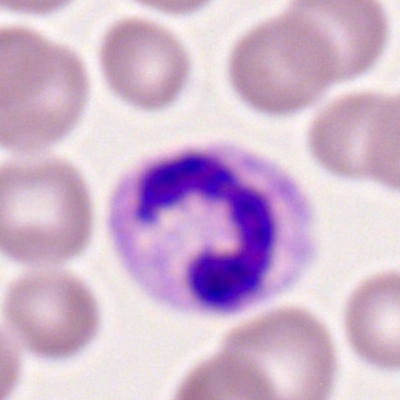

Q: What type of cell is this?
A: This is a neutrophil (segmented).